Bone marrow aspirate smear; 250 by 250 pixels: 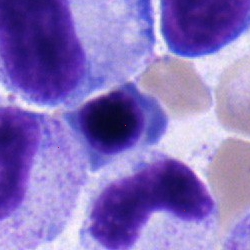
Q: What type of cell is this?
A: This is a nucleated red cell.